Bone marrow smear · image size 250×250: 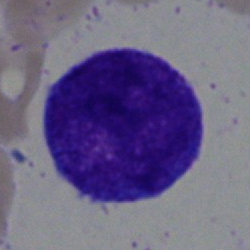

Cell type — progranulocyte.